May-Grünwald-Giemsa stain; field centered on one cell; bone marrow aspirate smear — 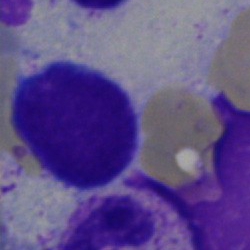
Morphology → lymphocyte.